Bone marrow aspirate smear:
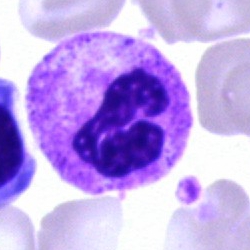Showing a neutrophil (segmented).